250 by 250 pixels; bone marrow aspirate smear: 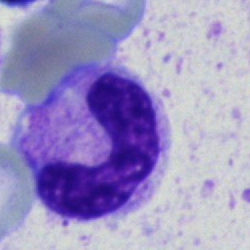 Q: Which cell type is shown here?
A: This is a neutrophil (segmented).